400 by 400 pixels · cropped around one cell · peripheral blood film — 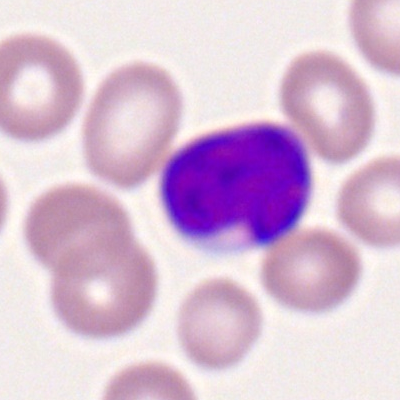Cell at the center identified as a lymphocyte.